Bone marrow smear:
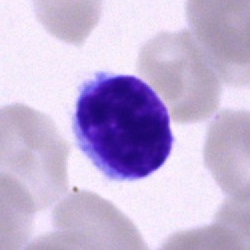 Classification = lymphocyte.